Bone marrow aspirate smear.
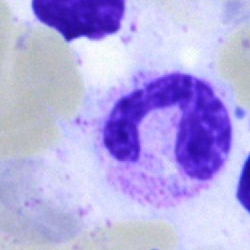

Specimen: bone marrow smear.
Classification: segmented neutrophil.
Lineage: myeloid.